Bone marrow smear.
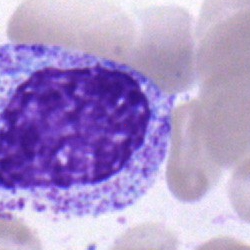

Cell = myelocyte.